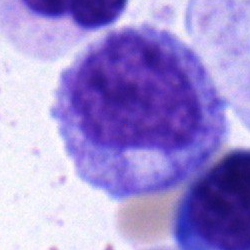

Morphological class — myelocyte.